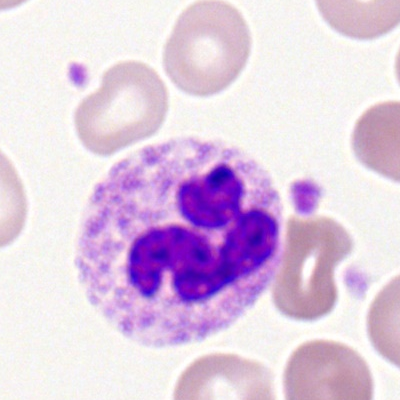
A segmented neutrophil.